Bone marrow aspirate smear:
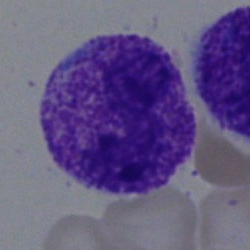

Segmented neutrophil.